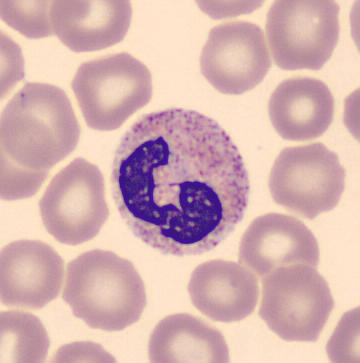

Q: What is shown here?
A: A neutrophil (band).